Bone marrow aspirate smear · 250×250 px · cropped around one cell:
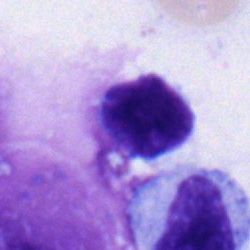
Impression — lymphocyte.